Bone marrow aspirate smear: 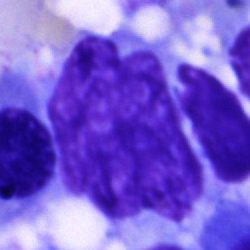 Impression — unidentifiable cell.